Bone marrow aspirate smear · cell of interest centered in the field
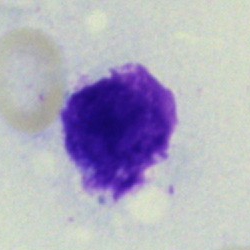Specimen: bone marrow aspirate smear.
Classification: artifact.